Bone marrow aspirate smear:
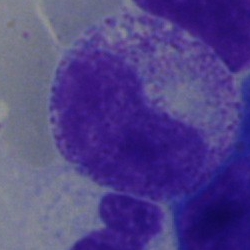

{"cell_type": "metamyelocyte", "lineage": "myeloid"}